250×250 px · bone marrow aspirate smear · May-Grünwald-Giemsa/Pappenheim stain: 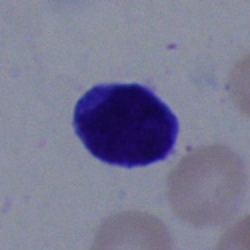 Lymphocyte.